Bone marrow smear — 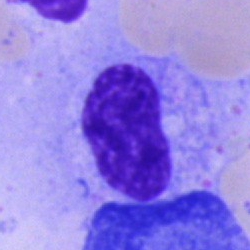
A metamyelocyte.